Single-cell crop · peripheral blood film:
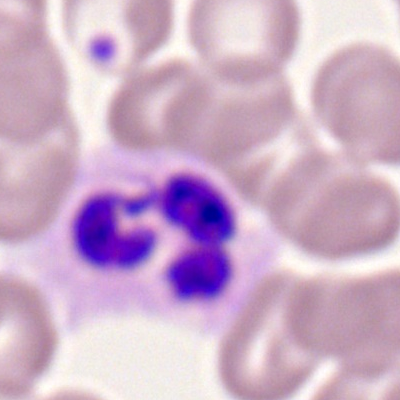A neutrophil (segmented).